Bone marrow smear · image size 250×250 — 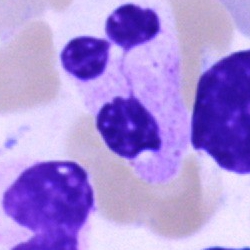

Specimen: bone marrow smear.
Classification: segmented neutrophil.
Lineage: myeloid.